Peripheral blood smear.
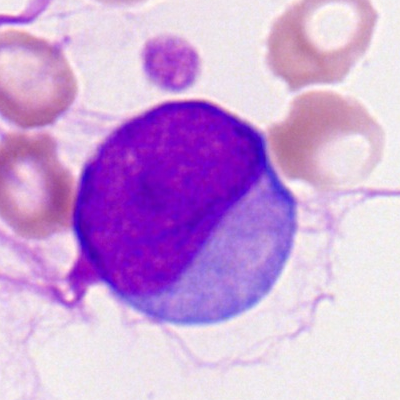

Morphology → myeloid blast.